Bone marrow aspirate smear.
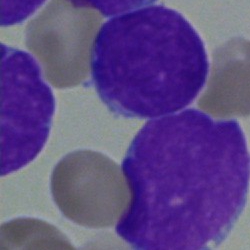
Q: Identify the cell.
A: Blast.